Bone marrow aspirate smear; field centered on one cell: 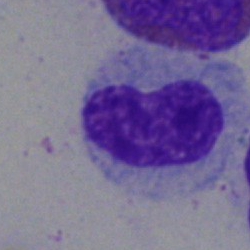

Morphology — neutrophil (band).